Bone marrow smear · cropped around one cell · MGG-stained: 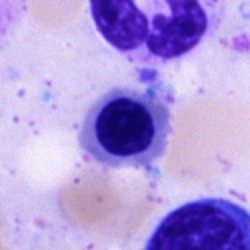 Showing an erythroblast.